Bone marrow aspirate smear — 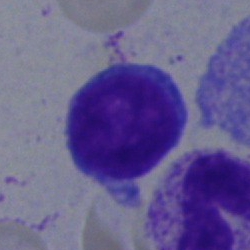
Impression → lymphocyte.